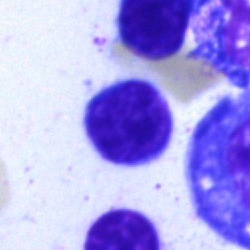 Morphology — lymphocyte.